Image size 250×250. Bone marrow aspirate smear — 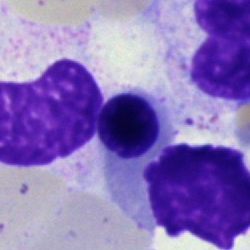
A normoblast.